Peripheral blood smear
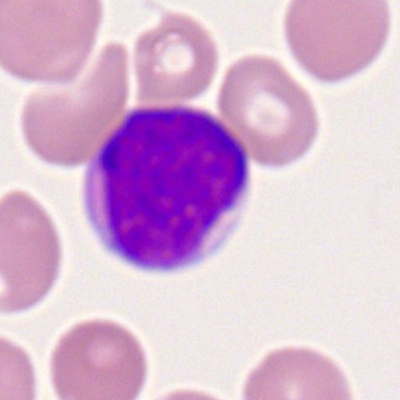 Cell = myeloid blast.